Cell of interest centered in the field · bone marrow aspirate smear — 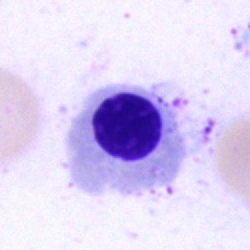
This is a nucleated red blood cell.